Bone marrow aspirate smear. 250×250 px.
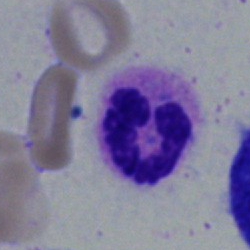

Impression — neutrophil (segmented).